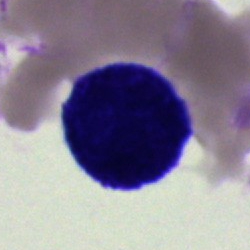

Morphology consistent with an artifact.